Bone marrow smear — 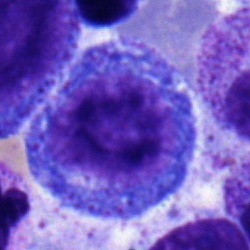

The cell shown is a promyelocyte.